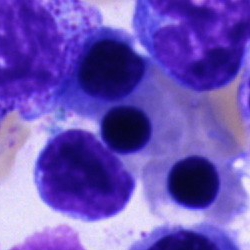 This is an unidentifiable cell.